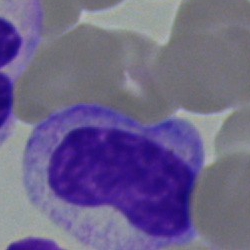 Q: Identify the cell.
A: This is a metamyelocyte.